Bone marrow aspirate smear
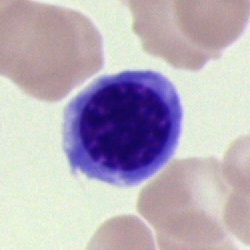

Specimen: bone marrow smear.
Cell type: nucleated red cell.